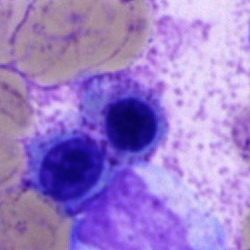

The classification is erythroblast.